Bone marrow aspirate smear. 250×250 px.
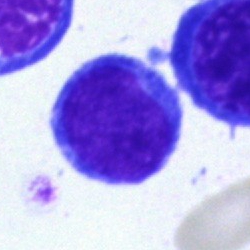Lymphocyte.